Bone marrow aspirate smear
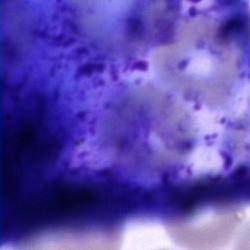 Showing an artifact.